Bone marrow aspirate smear:
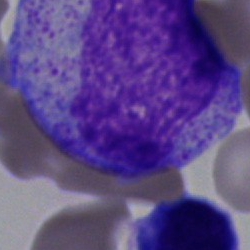 Impression → myelocyte.